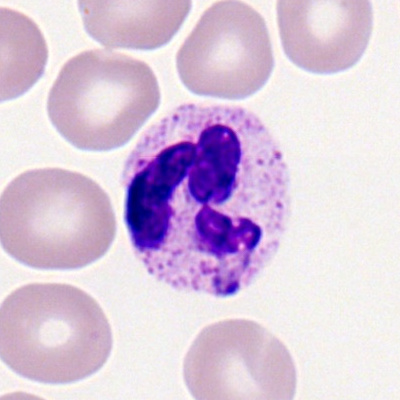 Q: What is shown here?
A: It is a neutrophil (segmented).